Bone marrow aspirate smear: 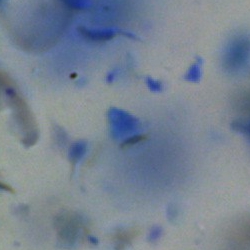

This is an artifact.